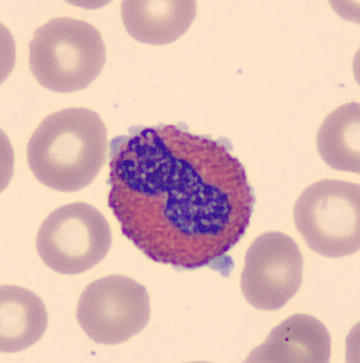

Morphological class: eosinophil.

Single-cell crop · peripheral blood smear · imaged on a CellaVision DM96 analyser.